Cropped around one cell · bone marrow aspirate smear · image size 250×250: 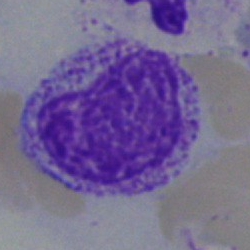 Classification — myelocyte.